Bone marrow aspirate smear: 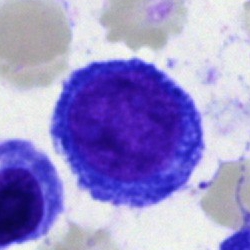
Morphology → proerythroblast.